Bone marrow smear. 250×250 px:
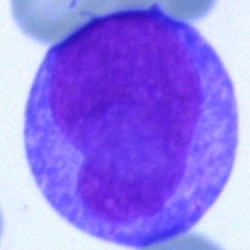

Q: Identify the cell.
A: Blast.